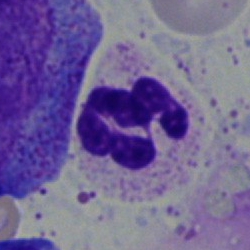

Q: Which cell type is shown here?
A: A segmented neutrophil.